Bone marrow aspirate smear
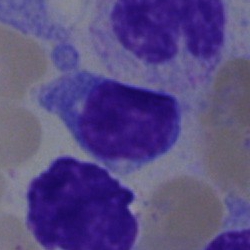The cell shown is a lymphocyte.